Cell of interest centered in the field; bone marrow smear; 40× oil immersion
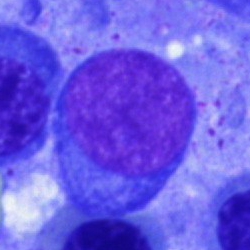

Blast cell.